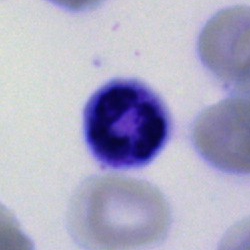 A segmented neutrophil.